Bone marrow smear
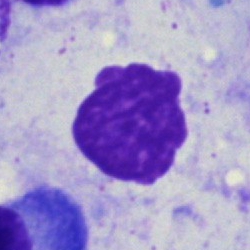Showing an artifact.